40× oil immersion · bone marrow aspirate smear · MGG-stained: 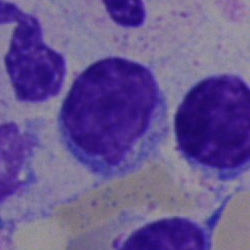

Specimen: bone marrow aspirate smear.
Cell: lymphocyte.